Bone marrow aspirate smear — 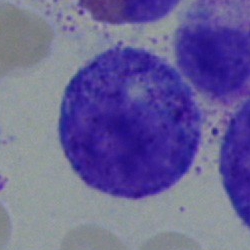The cell shown is a promyelocyte.